Bone marrow aspirate smear
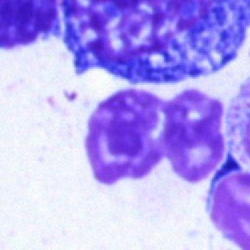Artefact.